Bone marrow smear · image size 250×250:
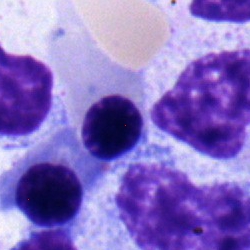 Q: What is shown here?
A: An erythroblast.